40× objective, oil immersion · bone marrow smear.
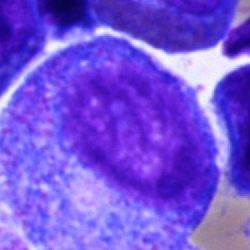 Specimen: bone marrow aspirate smear.
Morphological class: promyelocyte.
Lineage: myeloid.